Bone marrow smear; image size 250×250 — 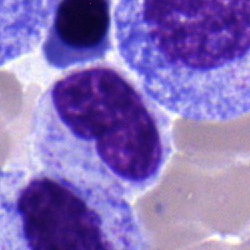
Specimen: bone marrow smear.
Cell: stab cell.
Lineage: myeloid.